Peripheral blood smear.
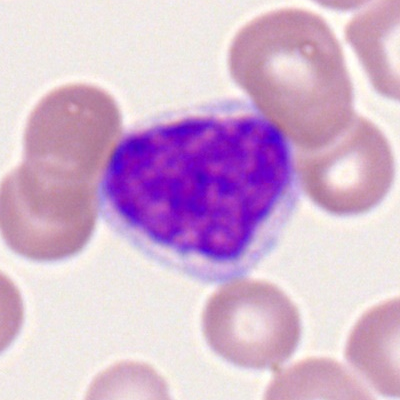

Lymphocyte.